Bone marrow smear.
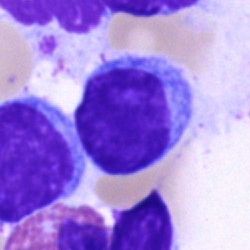

Impression → lymphocyte.